Bone marrow smear · 40× objective, oil immersion · MGG-stained
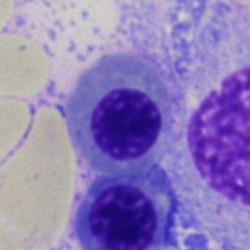
The classification is nucleated red blood cell.